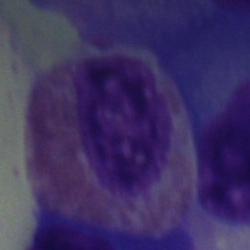

{"cell_type": "eosinophil"}